Bone marrow smear — 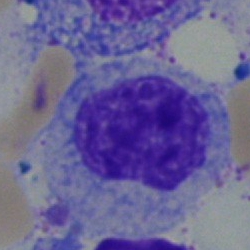
{"cell_type": "myelocyte"}